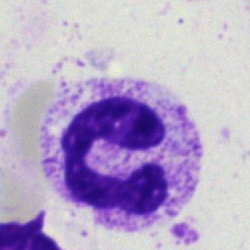
Morphological class: neutrophil (segmented).